Romanowsky stain. Image size 400×400. Peripheral blood smear:
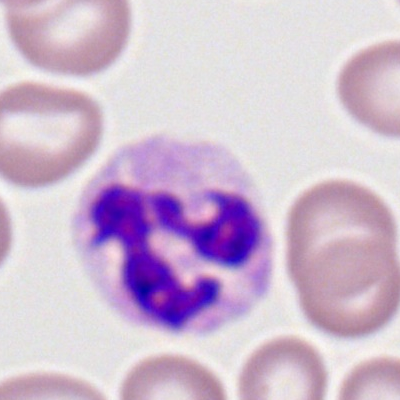 Segmented neutrophil.